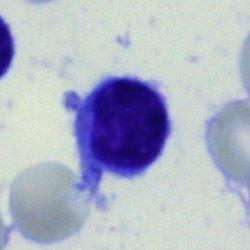

Specimen: bone marrow smear.
Classification: lymphocyte.
Lineage: lymphoid.